Bone marrow smear · MGG-stained · cell of interest centered in the field
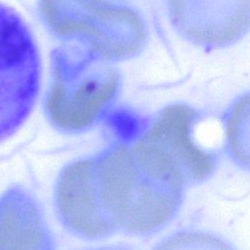 Showing an artefact.